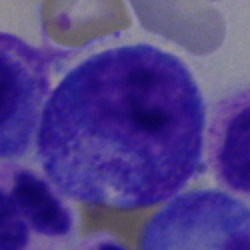 Promyelocyte.